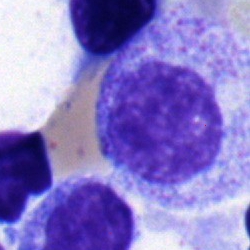Specimen: bone marrow aspirate smear.
Cell: myelocyte.